Bone marrow smear; MGG-stained: 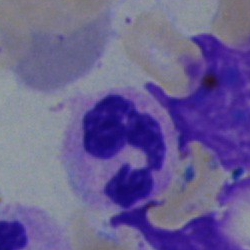Specimen: bone marrow smear.
Morphological class: segmented neutrophil.
Lineage: myeloid.